250×250; bone marrow aspirate smear; cropped around one cell — 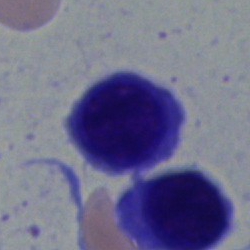 This is a nucleated red blood cell.